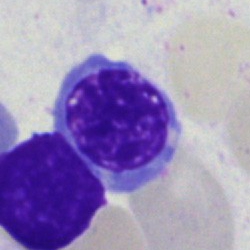 Cell type = nucleated red cell.